Bone marrow aspirate smear — 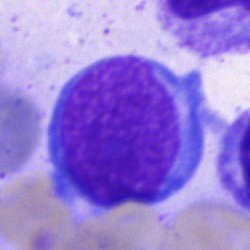Blast cell.